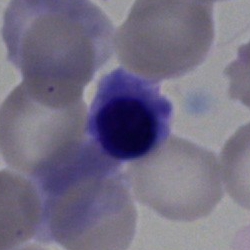 Classification = erythroblast.